Brightfield microscopy, 40× oil immersion; 250×250; bone marrow aspirate smear:
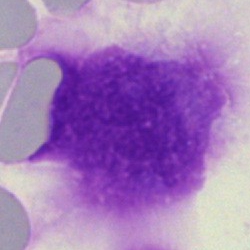

The cell shown is an artefact.